Bone marrow smear. Cropped around one cell — 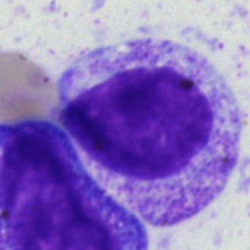Morphology consistent with a myelocyte.